Cropped around one cell · bone marrow smear: 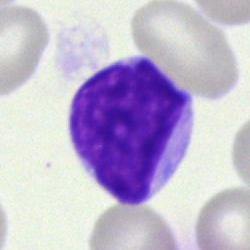Morphology consistent with a blast.